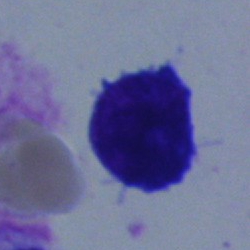

Classification — artifact.